Image size 250×250. Bone marrow aspirate smear: 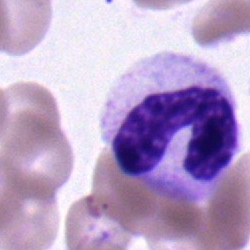
The cell shown is a band neutrophil.